Peripheral blood smear: 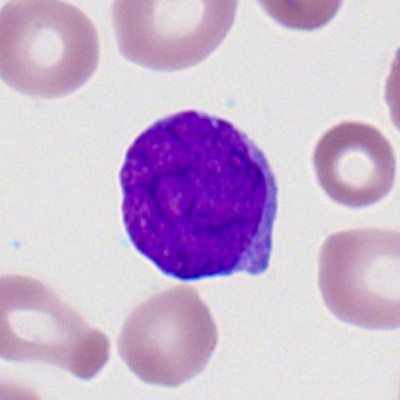 Showing a myeloid blast.